Bone marrow smear.
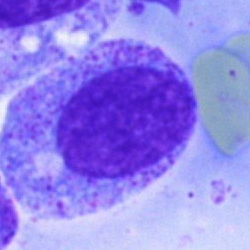
{"cell_type": "myelocyte"}